Peripheral blood film: 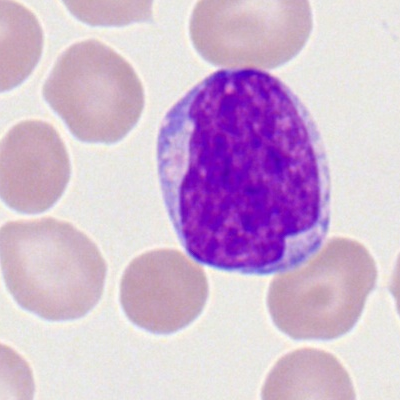 The cell shown is a myeloid blast.